Peripheral blood film: 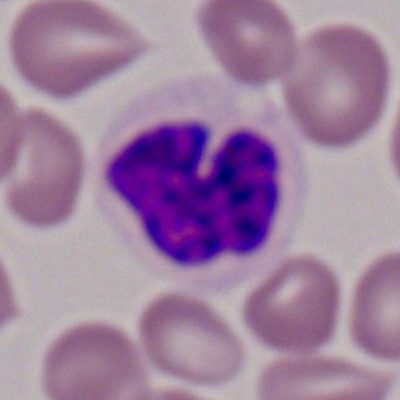

Cell type = segmented neutrophil.